Bone marrow aspirate smear; 250×250.
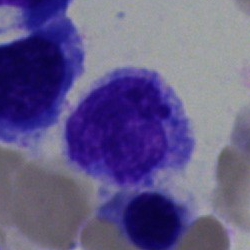 Q: Identify the cell.
A: Lymphocyte.